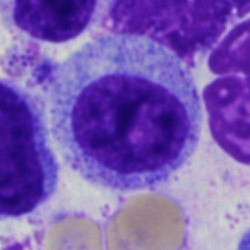
The cell shown is a myelocyte.